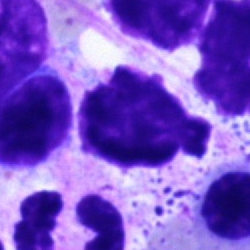 {"cell_type": "artefact"}